Field centered on one cell; bone marrow aspirate smear; brightfield, 40× oil-immersion objective — 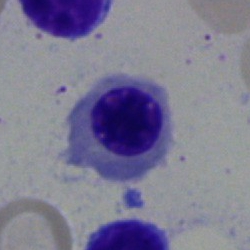

Q: What cell is this?
A: A nucleated red cell.